Bone marrow aspirate smear
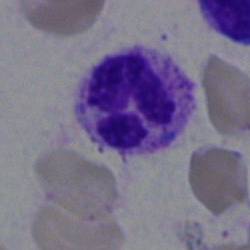Q: What cell is this?
A: It is a polymorphonuclear neutrophil.